Bone marrow aspirate smear
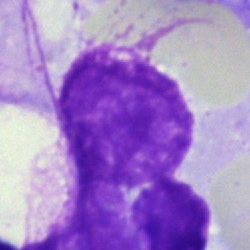
Morphology consistent with an artefact.